Peripheral blood film. Romanowsky-type stain. 400×400 px
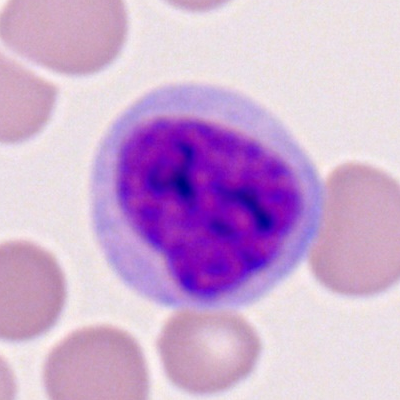 The cell is monocyte.